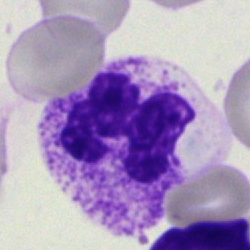

Cell type — neutrophil (segmented).